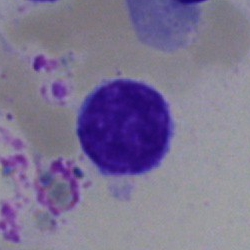Cell type: lymphocyte.